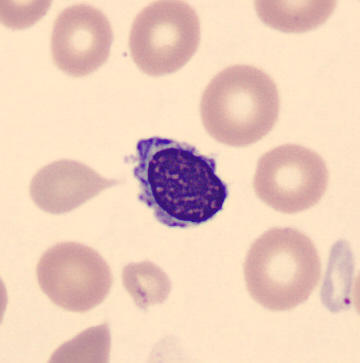
A nucleated red cell.

Image: Peripheral blood film.